Bone marrow aspirate smear:
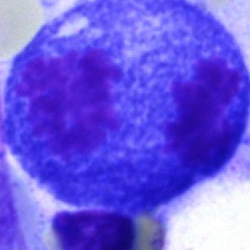 Classification — artifact.